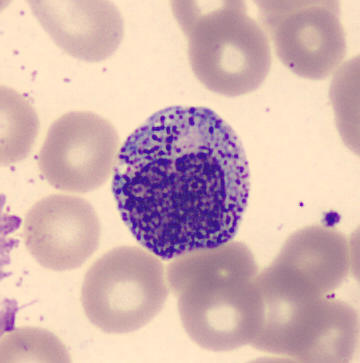A myelocyte.